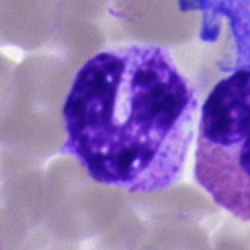The classification is band-form neutrophil.